Bone marrow smear — 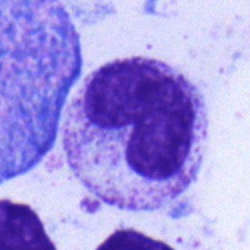 The cell shown is a metamyelocyte.